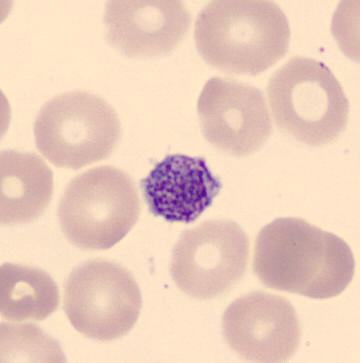
Peripheral blood film · 360×363.

Morphological class — thrombocyte.